40× objective, oil immersion · bone marrow aspirate smear:
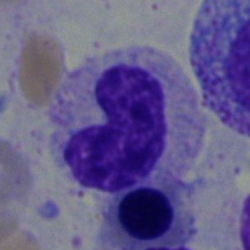 Cell at the center identified as a neutrophil (band).